Image size 250×250; bone marrow smear:
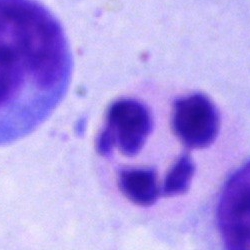 Cell type — segmented neutrophil.